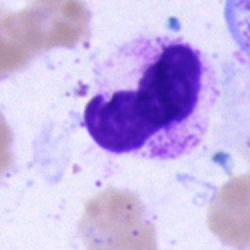

Cell type — polymorphonuclear neutrophil.